Peripheral blood film · Romanowsky stain — 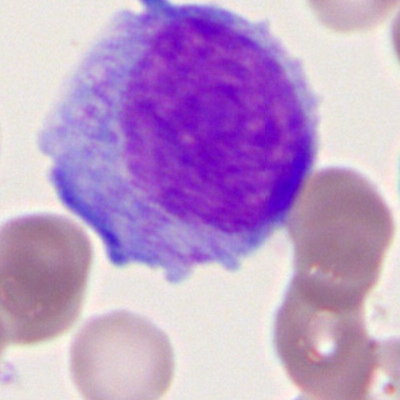Morphology consistent with a progranulocyte.